Peripheral blood smear
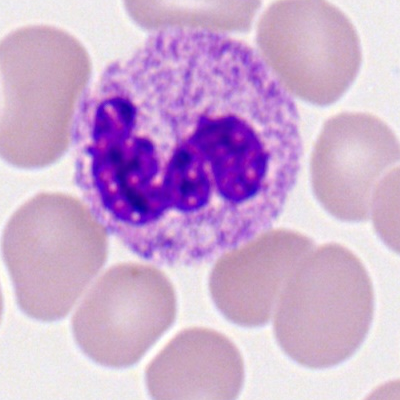 {"cell_type": "neutrophil (segmented)"}